Peripheral blood film; 360×363 px:
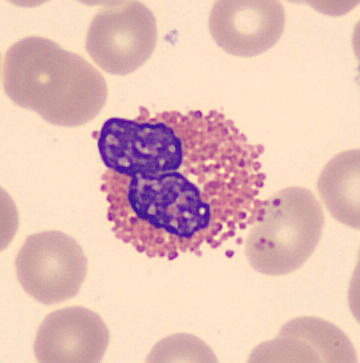

Cell type = eosinophil.